Image size 250×250 · bone marrow smear · May-Grünwald-Giemsa/Pappenheim stain
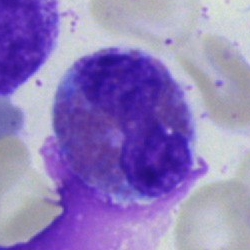Specimen: bone marrow smear.
Morphological class: eosinophil.